Bone marrow smear
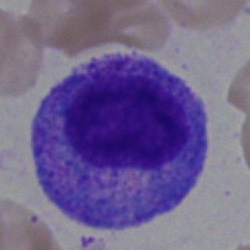 Q: Which cell type is shown here?
A: Myelocyte.